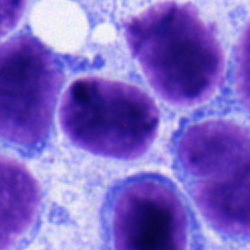 Specimen: bone marrow smear.
Cell type: lymphocyte.
Lineage: lymphoid.